Bone marrow aspirate smear. May-Grünwald-Giemsa stain — 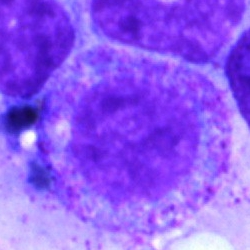Morphological class: nucleated red blood cell.